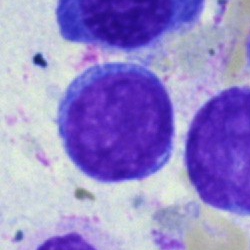 Q: What is shown here?
A: A lymphocyte.